Bone marrow aspirate smear · 40× oil immersion — 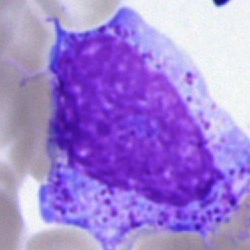
Morphology — myelocyte.